Bone marrow smear. Image size 250×250. May-Grünwald-Giemsa stain
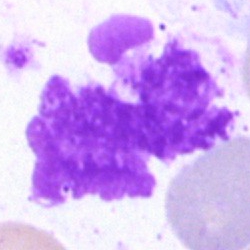 The cell shown is an artefact.